Bone marrow smear · 250 by 250 pixels · MGG-stained
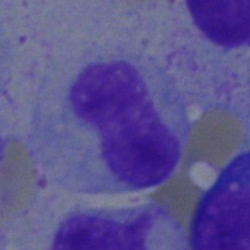

A stab cell.